40× oil immersion · bone marrow aspirate smear:
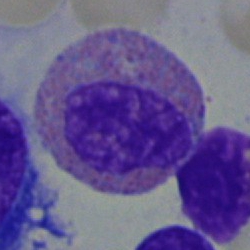

This is an eosinophilic granulocyte.